Bone marrow aspirate smear · 40× objective, oil immersion — 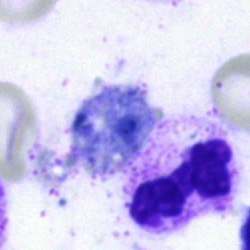
{"cell_type": "segmented neutrophil"}